Bone marrow aspirate smear:
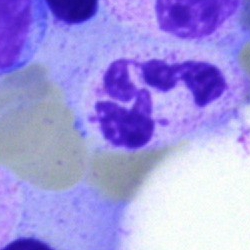 Cell at the center identified as a segmented neutrophil.